Bone marrow smear · 250×250 px · single-cell crop — 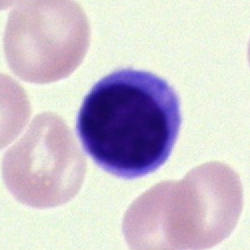Morphological class = lymphocyte.